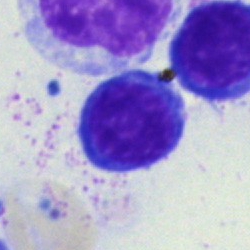 Specimen: bone marrow smear.
Cell type: normoblast.
Lineage: erythroid.